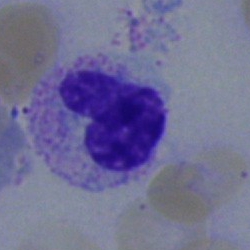
Q: Which cell type is shown here?
A: It is a neutrophil (segmented).